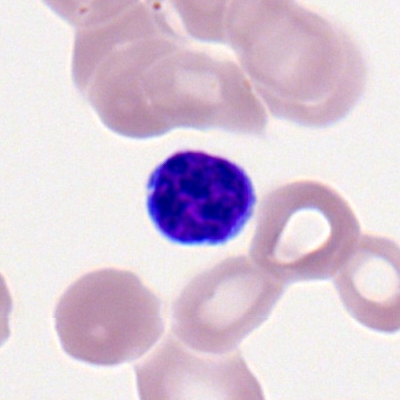 Cell: typical lymphocyte.